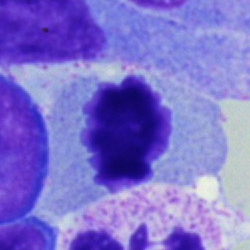Cell = artifact.